Bone marrow smear:
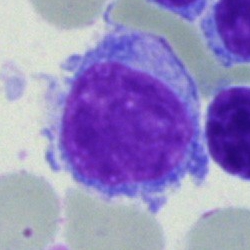

Lymphocyte.